Peripheral blood film: 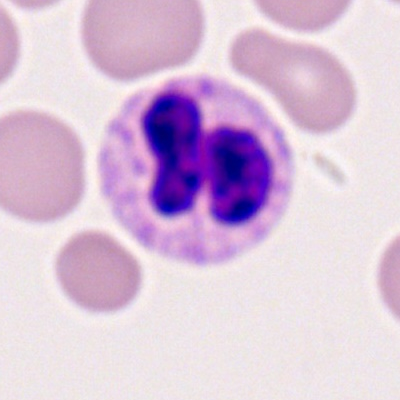 Morphology consistent with a segmented neutrophil.